Bone marrow aspirate smear
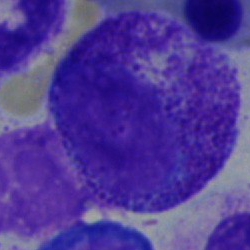

The cell type is progranulocyte.